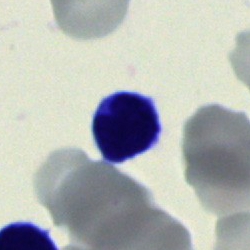Lymphocyte.